Bone marrow aspirate smear.
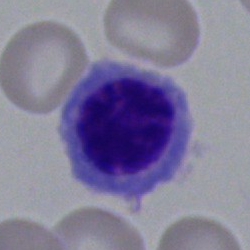

Showing a nucleated red blood cell.